Bone marrow aspirate smear; cropped around one cell:
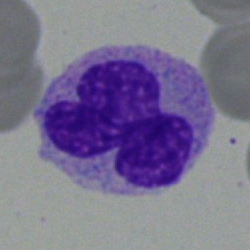Cell: monocyte.